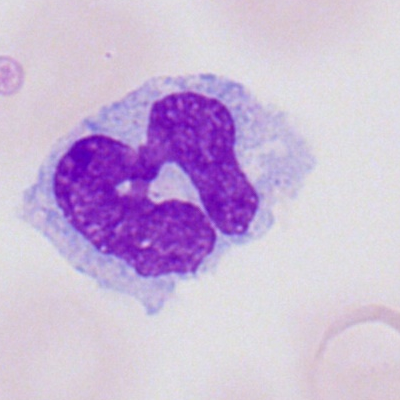 Specimen: peripheral blood smear.
Cell: monocyte.